Bone marrow aspirate smear — 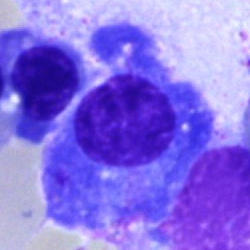
Specimen: bone marrow aspirate smear.
Morphological class: plasma cell.